Bone marrow smear.
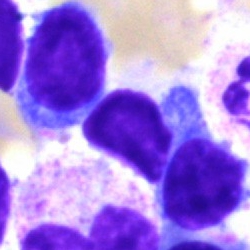 Q: Identify the cell.
A: This is a lymphocyte.